Bone marrow aspirate smear — 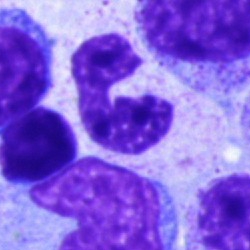 Cell type — polymorphonuclear neutrophil.